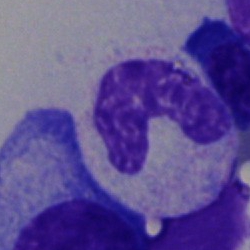
Band neutrophil.